Peripheral blood film; field centered on one cell; 100× oil immersion
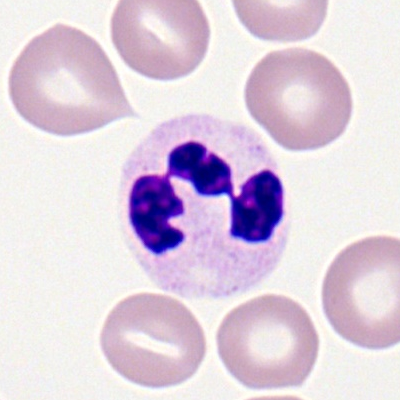
This is a polymorphonuclear neutrophil.